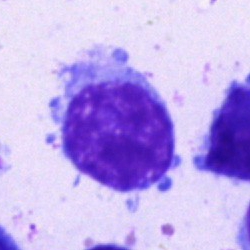
Cell at the center identified as a lymphocyte.